Cropped around one cell. Bone marrow aspirate smear: 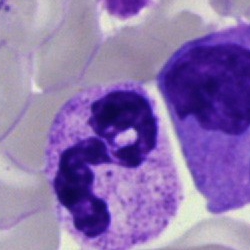
The morphological class is segmented neutrophil.